Bone marrow aspirate smear. Field centered on one cell:
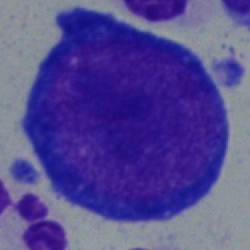This is a proerythroblast.